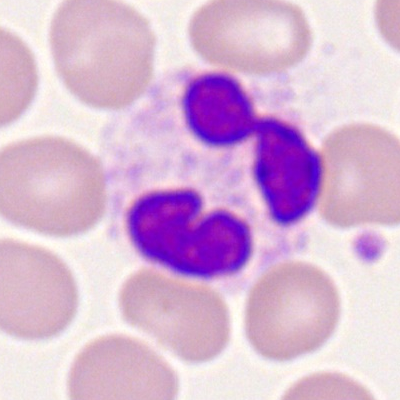 The morphological class is segmented neutrophil.